Bone marrow smear. Field centered on one cell. 40× objective, oil immersion.
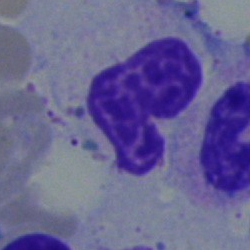

Q: Identify the cell.
A: This is a stab cell.